Bone marrow aspirate smear
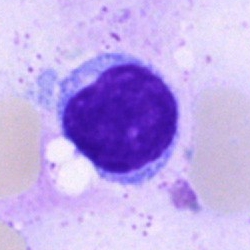The classification is lymphocyte.